Bone marrow smear. Brightfield microscopy, 40× oil immersion:
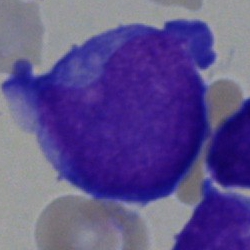

Cell: blast.